Brightfield microscopy, 40× oil immersion · bone marrow smear.
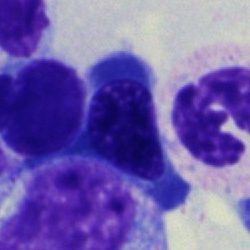A nucleated red blood cell.